Peripheral blood film · single-cell crop.
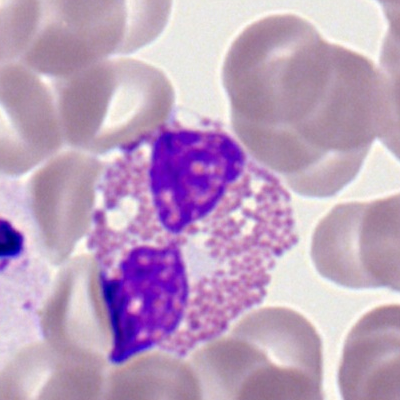

Morphological class — eosinophilic granulocyte.